Cropped around one cell · bone marrow smear: 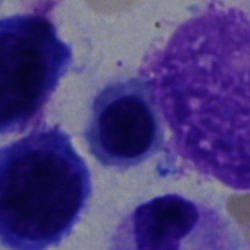 Specimen: bone marrow aspirate smear.
Cell: normoblast.